Bone marrow aspirate smear
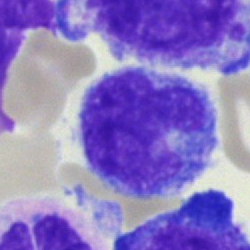Q: What is the morphological classification of this cell?
A: Monocyte.